Peripheral blood film; cropped around one cell — 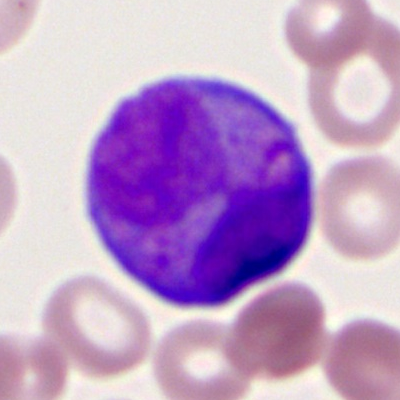 Cell at the center identified as a bilobed promyelocyte.